Bone marrow aspirate smear.
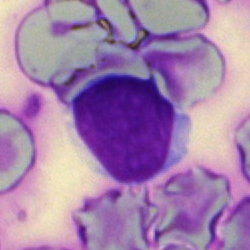
Q: What cell is this?
A: Lymphocyte.